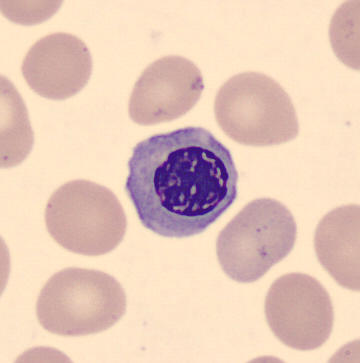Normoblast.
Cell of interest centered in the field; peripheral blood smear.